Bone marrow aspirate smear; Pappenheim-stained
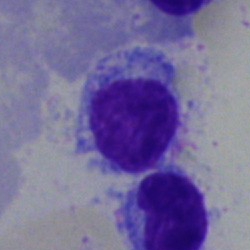
Impression → lymphocyte.